Bone marrow aspirate smear: 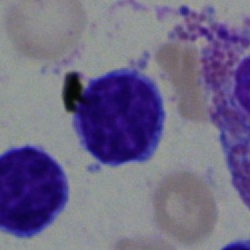
Cell type = lymphocyte.